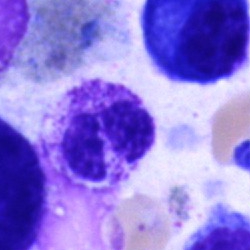
Q: What is shown here?
A: Segmented neutrophil.